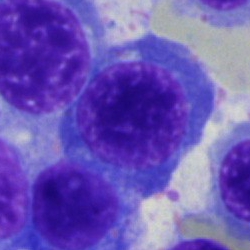
Specimen: bone marrow aspirate smear.
Cell: normoblast.
Lineage: erythroid.